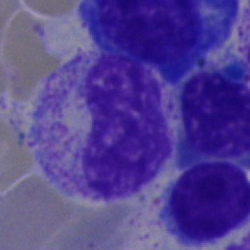
Morphology — metamyelocyte.